Bone marrow aspirate smear. 250×250 px. Cell of interest centered in the field
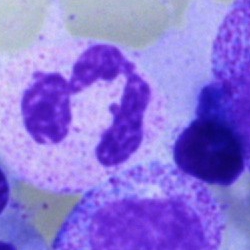
The cell shown is a segmented neutrophil.